Bone marrow aspirate smear. Image size 250×250 — 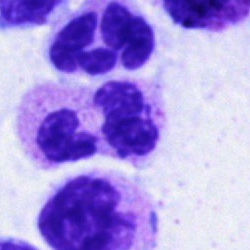 The cell shown is a polymorphonuclear neutrophil.